Brightfield, 40× oil-immersion objective; bone marrow aspirate smear; Pappenheim-stained:
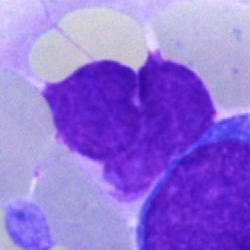{"cell_type": "artefact"}